Bone marrow aspirate smear; May-Grünwald-Giemsa stain; cropped around one cell:
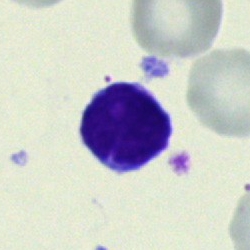Morphology — lymphocyte.